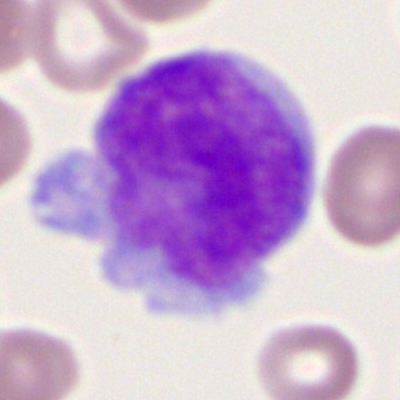

Q: What is the morphological classification of this cell?
A: It is a myeloid blast.